Peripheral blood smear:
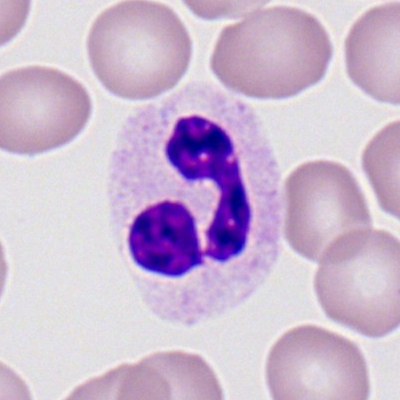Q: What is the morphological classification of this cell?
A: It is a neutrophil (segmented).